Peripheral blood smear.
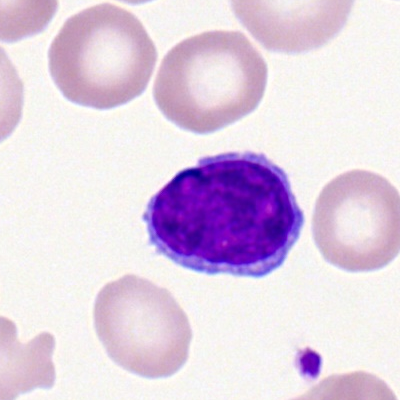 A lymphocyte.